Cell of interest centered in the field; bone marrow smear:
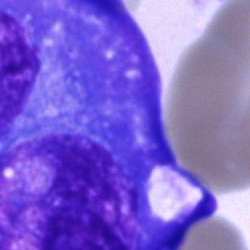

Cell type: plasma cell.